Bone marrow aspirate smear
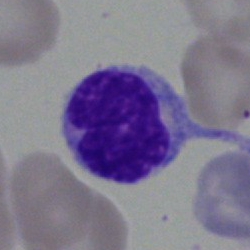Lymphocyte.